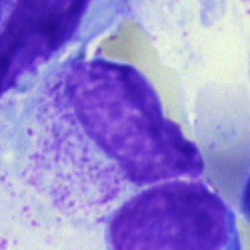 {"cell_type": "myelocyte", "lineage": "myeloid"}